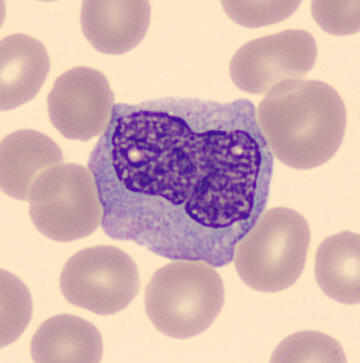

Acquisition: Automated cell imaging (CellaVision DM96); 360×363; peripheral blood smear. The cell shown is a monocyte.